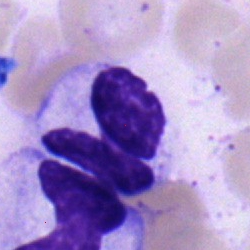
Q: What is shown here?
A: It is a polymorphonuclear neutrophil.